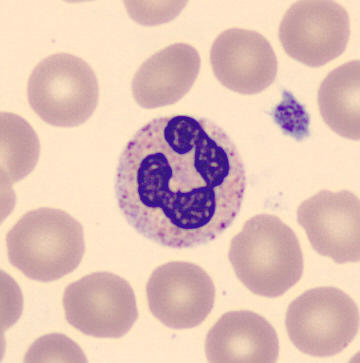

Preparation: 360×363. Automated cell imaging (CellaVision DM96). Peripheral blood film.

Q: What is shown here?
A: This is a segmented neutrophil.